Bone marrow aspirate smear:
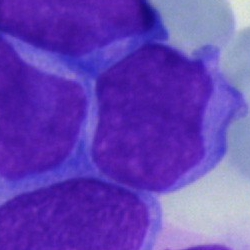Specimen: bone marrow aspirate smear.
Morphological class: blast.